250×250 · May-Grünwald-Giemsa stain · bone marrow aspirate smear:
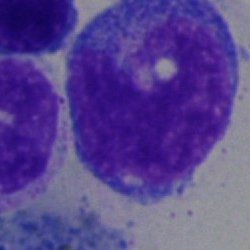Morphological class = monocyte.